Image size 250×250. Brightfield microscopy, 40× oil immersion. Bone marrow smear — 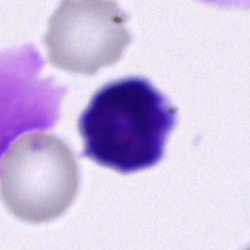

A lymphocyte.